Bone marrow aspirate smear; MGG-stained: 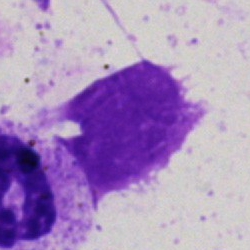 Morphology consistent with an artefact.